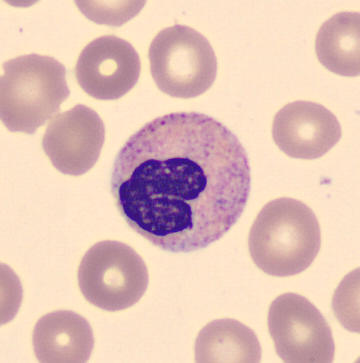

Preparation: Peripheral blood film.
Impression → stab cell.